Peripheral blood film:
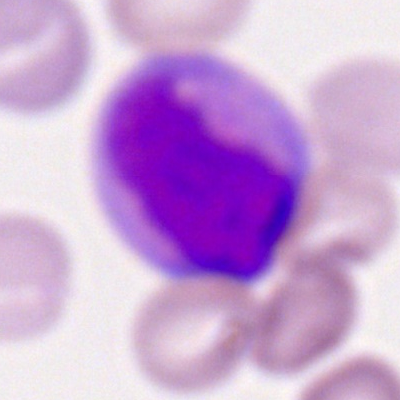

Morphological class: monocyte.